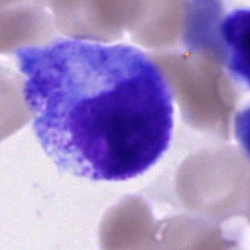

Specimen: bone marrow aspirate smear.
Morphological class: erythroblast.